May-Grünwald-Giemsa stain; bone marrow aspirate smear: 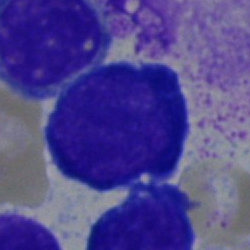 Impression — proerythroblast.